Bone marrow aspirate smear — 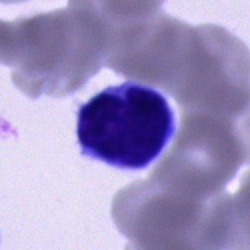

Q: What is the morphological classification of this cell?
A: A lymphocyte.